Bone marrow smear — 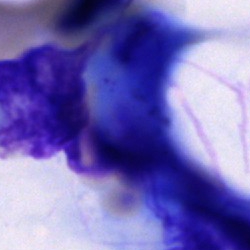

The morphological class is artefact.